Bone marrow aspirate smear:
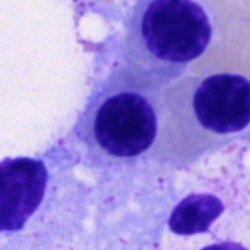 The cell shown is a normoblast.